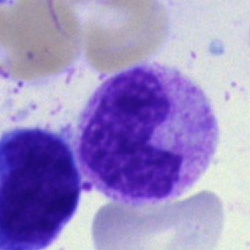
Morphology → band-form neutrophil.